Bone marrow smear
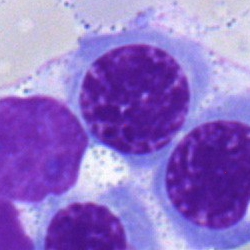
Specimen: bone marrow aspirate smear.
Cell: normoblast.